Single-cell crop. Bone marrow smear. Brightfield, 40× oil-immersion objective — 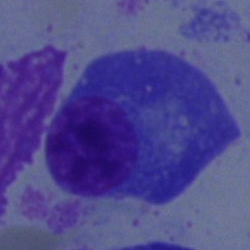A plasmacyte.